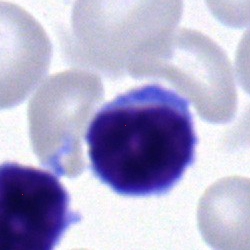

The cell shown is a lymphocyte.